Cropped around one cell; bone marrow aspirate smear.
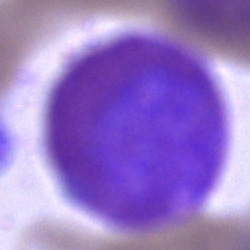

This is an eosinophil.